250×250; bone marrow aspirate smear: 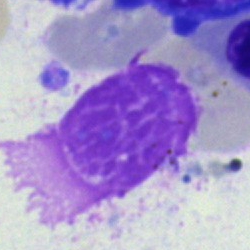

Q: What is shown here?
A: It is an artifact.